Bone marrow smear
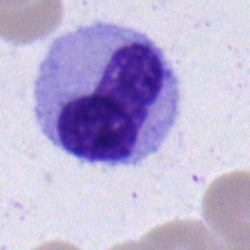A metamyelocyte.